Bone marrow smear. Cropped around one cell — 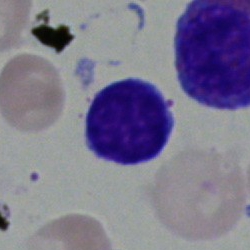

The cell is lymphocyte.